Bone marrow smear: 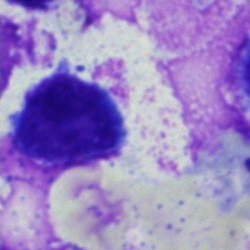

Q: What is shown here?
A: A lymphocyte.